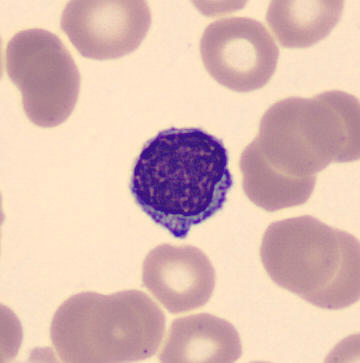Peripheral blood film, cell at the center — lymphocyte.